Cell of interest centered in the field; bone marrow aspirate smear; brightfield, 40× oil-immersion objective: 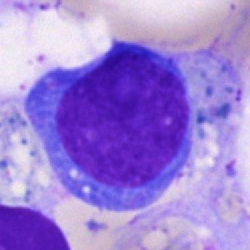 Q: What cell is this?
A: A blast cell.